Cell of interest centered in the field · bone marrow aspirate smear · 40× oil immersion — 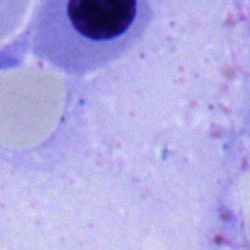
Showing a nucleated red blood cell.